Bone marrow smear — 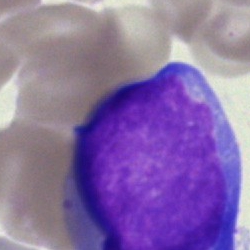

Q: What is shown here?
A: It is a pronormoblast.